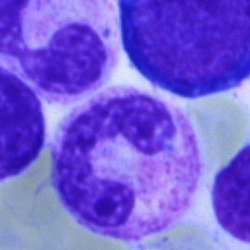Specimen: bone marrow smear.
Cell: band-form neutrophil.
Lineage: myeloid.